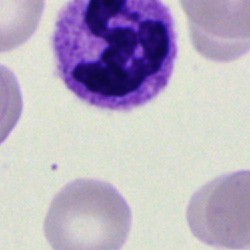
Q: What type of cell is this?
A: This is a polymorphonuclear neutrophil.